Bone marrow aspirate smear:
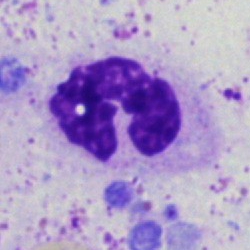

Q: What is shown here?
A: It is a neutrophil (segmented).